Bone marrow aspirate smear: 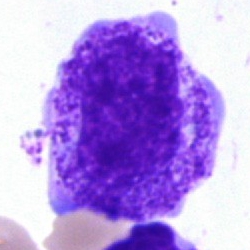 Classification = myelocyte.